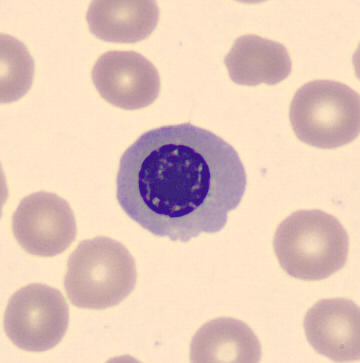 Acquisition: Peripheral blood film; May Grünwald-Giemsa stain. Showing a nucleated red cell.